Bone marrow smear:
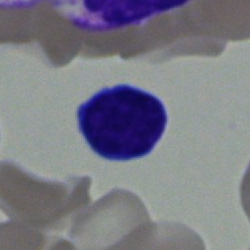
Q: Which cell type is shown here?
A: Lymphocyte.